Bone marrow aspirate smear: 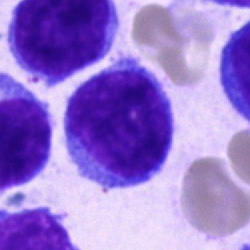

A lymphocyte.